Peripheral blood film.
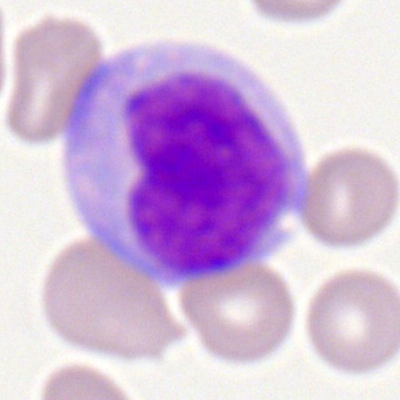Impression — monocyte.